Cropped around one cell; bone marrow aspirate smear
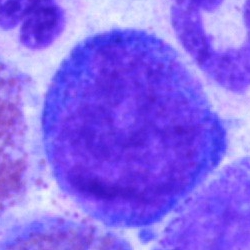

Morphology → pronormoblast.